Bone marrow smear:
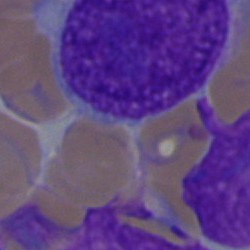Classification — blast.